Bone marrow aspirate smear: 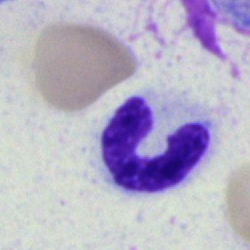

This is a stab cell.